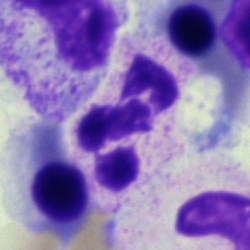Q: What is the morphological classification of this cell?
A: This is a segmented neutrophil.